MGG-stained · field centered on one cell · bone marrow aspirate smear:
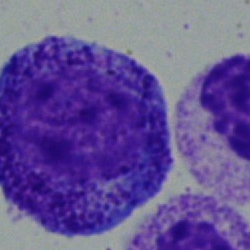

Morphology consistent with a progranulocyte.